Bone marrow aspirate smear · May-Grünwald-Giemsa stain.
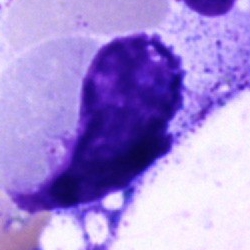
Cell type — artifact.